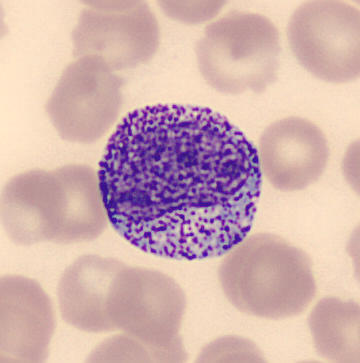Cell: myelocyte.
Preparation: Peripheral blood smear · May-Grünwald-Giemsa-stained.